Brightfield, 40× oil-immersion objective. Field centered on one cell. Bone marrow smear — 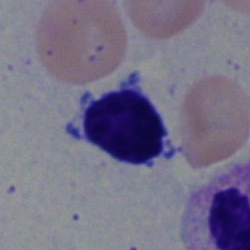The morphological class is lymphocyte.